Bone marrow aspirate smear. 250 by 250 pixels — 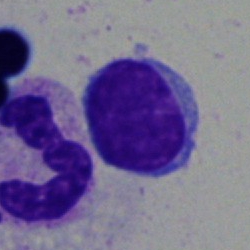 Morphology → lymphocyte.